Brightfield microscopy, 40× oil immersion · bone marrow aspirate smear · single-cell crop: 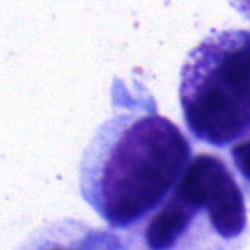

Q: Identify the cell.
A: A lymphocyte.